Bone marrow smear:
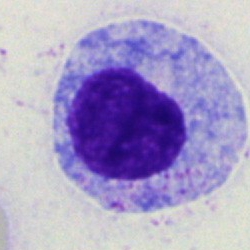Morphology → progranulocyte.